Bone marrow smear: 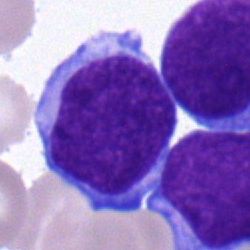Impression → blast cell.